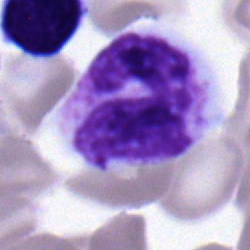
Morphological class — stab cell.